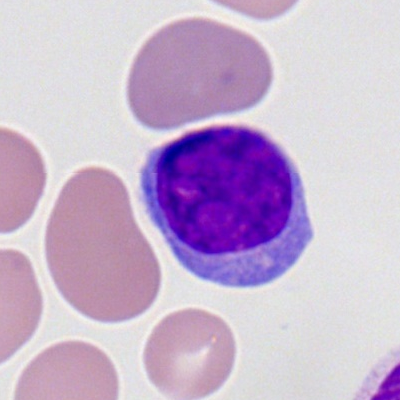 Specimen: peripheral blood smear.
Morphological class: lymphocyte.
Lineage: lymphoid.